Bone marrow smear:
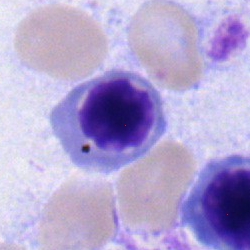

This is a nucleated red cell.